Bone marrow aspirate smear:
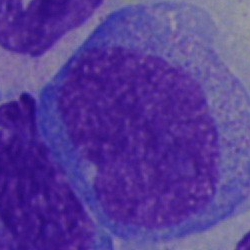Morphology → monocyte.